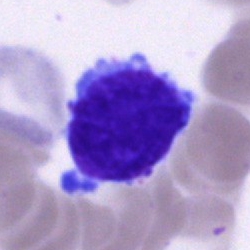
This is a lymphocyte.